Romanowsky-stained · peripheral blood smear.
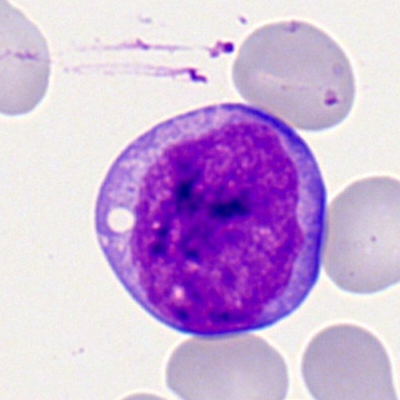This is a myeloblast.